Bone marrow aspirate smear. Brightfield microscopy, 40× oil immersion
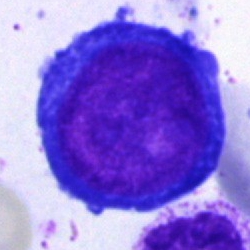
Morphology — proerythroblast.